Bone marrow smear. 250×250 px. Pappenheim-stained
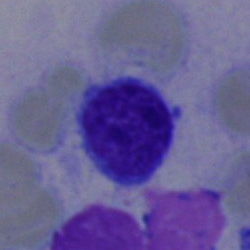

Cell type = lymphocyte.